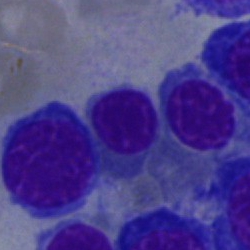
Classification — normoblast.